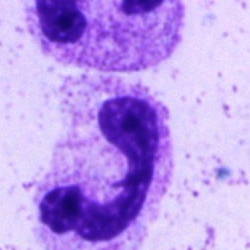 The morphological class is polymorphonuclear neutrophil.